Peripheral blood film · single-cell crop: 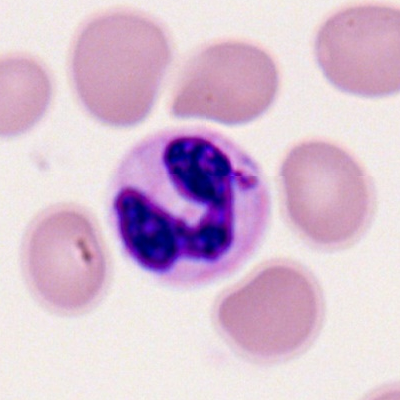

Cell type = neutrophil (segmented).